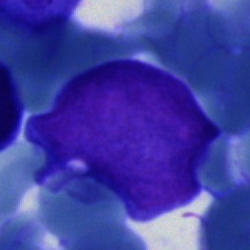

Classification: blast.